Bone marrow smear:
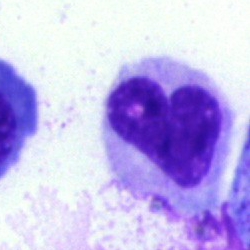 Cell at the center identified as a band neutrophil.